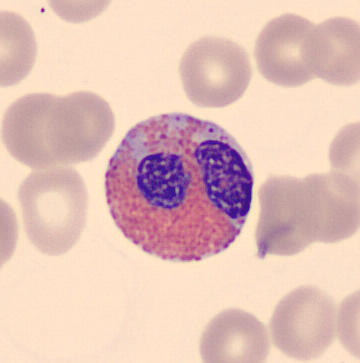
The cell shown is an eosinophil.
Preparation: Image size 360×363; automated cell imaging (CellaVision DM96); peripheral blood smear.